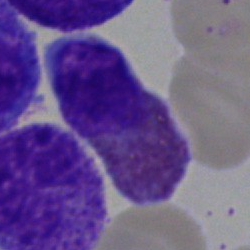

Specimen: bone marrow smear.
Cell type: eosinophil.
Lineage: myeloid.